Bone marrow aspirate smear.
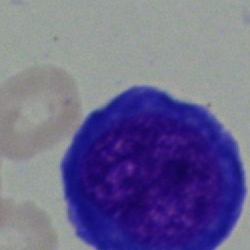
Q: What cell is this?
A: Proerythroblast.